Bone marrow aspirate smear; single-cell crop — 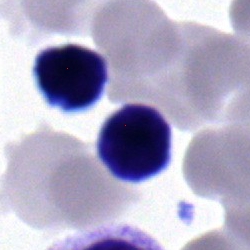

{"cell_type": "lymphocyte", "lineage": "lymphoid"}